Bone marrow aspirate smear. 250 by 250 pixels: 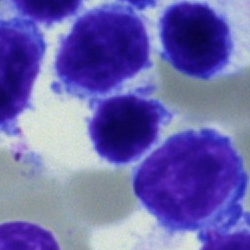
Impression — lymphocyte.